Bone marrow smear · 250 by 250 pixels · May-Grünwald-Giemsa stain
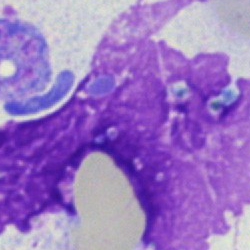 Q: What is shown here?
A: It is an artefact.